Peripheral blood smear · May Grünwald-Giemsa stain — 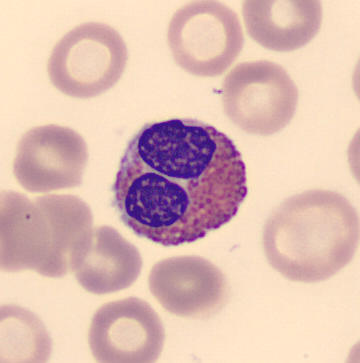This is an eosinophilic granulocyte.